Bone marrow aspirate smear: 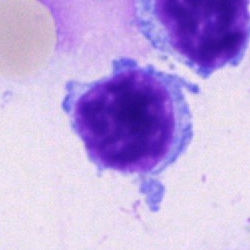

The cell is lymphocyte.